40× oil immersion. Bone marrow smear: 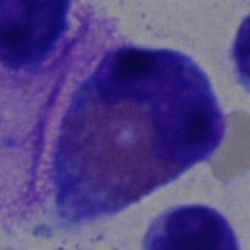Impression → eosinophilic granulocyte.